Image size 250×250 · bone marrow smear: 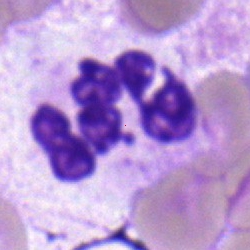 The classification is neutrophil (segmented).